40× oil immersion · bone marrow aspirate smear: 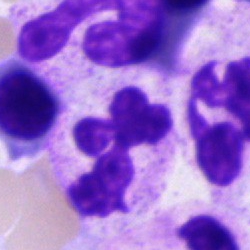
Classification: polymorphonuclear neutrophil.